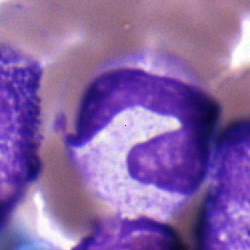

Cell type: neutrophil (segmented).